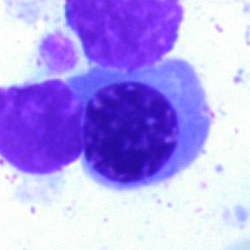Cell at the center identified as an erythroblast.